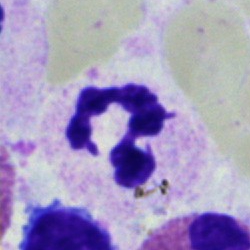

Q: What type of cell is this?
A: This is a segmented neutrophil.